Cropped around one cell. Bone marrow smear. 250×250 px:
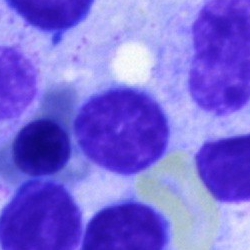

Cell = lymphocyte.